Bone marrow aspirate smear. May-Grünwald-Giemsa stain.
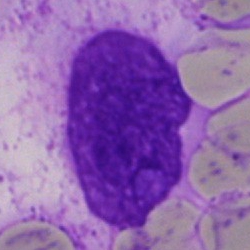
This is an artifact.